Peripheral blood film.
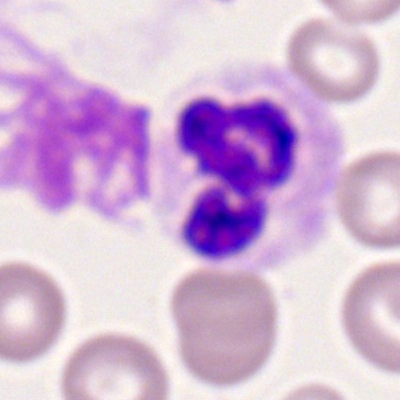
Specimen: peripheral blood smear.
Cell type: polymorphonuclear neutrophil.